Brightfield, 40× oil-immersion objective. Bone marrow smear. 250×250 px: 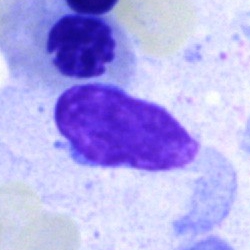

Morphological class — artefact.